Bone marrow smear. May-Grünwald-Giemsa/Pappenheim stain.
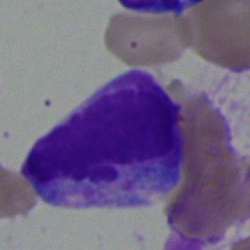 Morphology consistent with a blast cell.